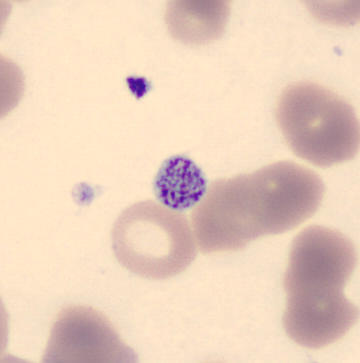 Specimen: peripheral blood smear.
Morphological class: platelet (thrombocyte).